Bone marrow aspirate smear.
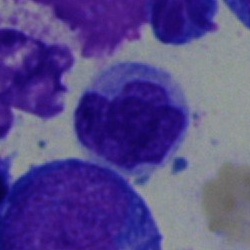
This is a monocyte.